Bone marrow aspirate smear — 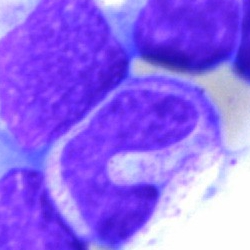
Q: What cell is this?
A: A band-form neutrophil.